Cropped around one cell; peripheral blood smear; 400×400:
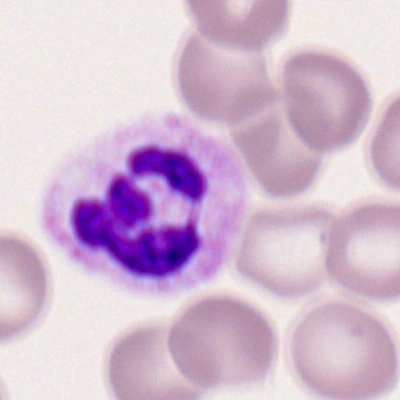
Morphology — polymorphonuclear neutrophil.